May-Grünwald-Giemsa stain · bone marrow smear: 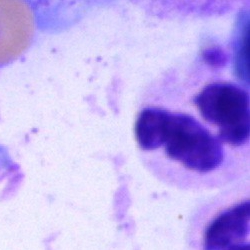
The cell type is neutrophil (segmented).